Bone marrow smear: 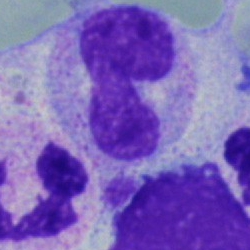

Showing a stab cell.